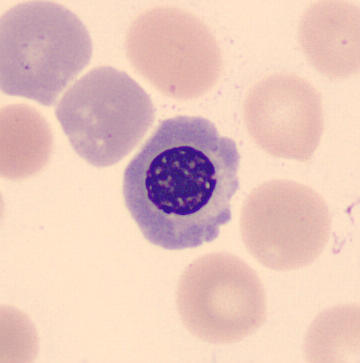Morphology → nucleated red cell. Acquisition: Peripheral blood smear.